Bone marrow smear.
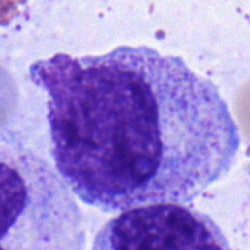
Specimen: bone marrow smear.
Morphological class: myelocyte.
Lineage: myeloid.